250×250 px; bone marrow aspirate smear: 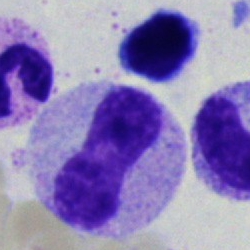A stab cell.